Peripheral blood film — 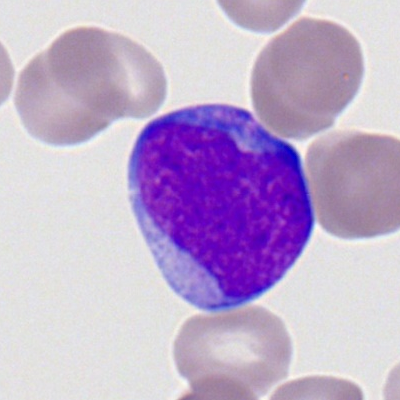Morphology — myeloblast.